Bone marrow smear: 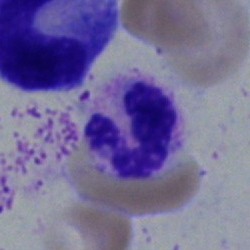 Neutrophil (segmented).